Bone marrow aspirate smear · brightfield microscopy, 40× oil immersion.
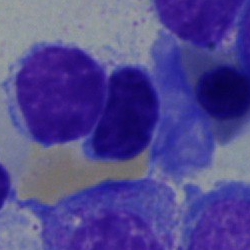The cell shown is a lymphocyte.